Bone marrow aspirate smear.
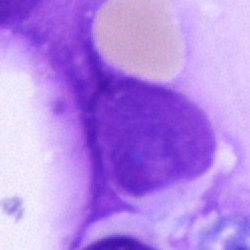 The cell shown is an artefact.